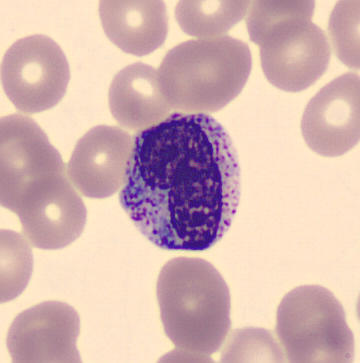Preparation: Peripheral blood smear. Imaged on a CellaVision DM96 analyser. A metamyelocyte.